Brightfield microscopy, 40× oil immersion. Bone marrow smear.
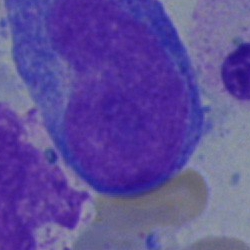

A blast cell.